Bone marrow smear; brightfield microscopy, 40× oil immersion — 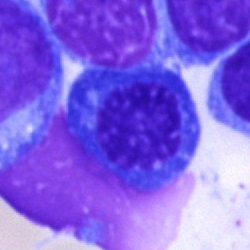 A nucleated red blood cell.